Brightfield microscopy, 40× oil immersion · cropped around one cell · bone marrow aspirate smear
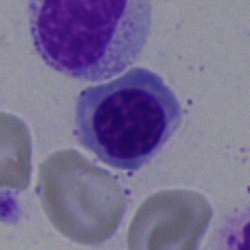 The morphological class is nucleated red cell.